250×250 px. Bone marrow aspirate smear — 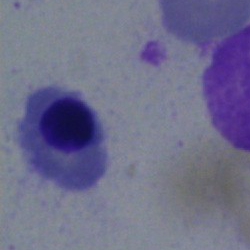 Cell type = normoblast.